Bone marrow aspirate smear; 250×250 px: 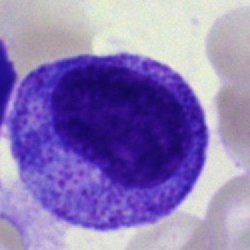
This is a promyelocyte.